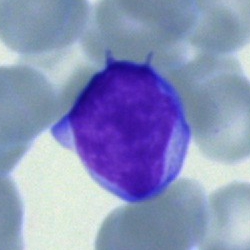
Lymphocyte.